Brightfield, 40× oil-immersion objective. Bone marrow aspirate smear. Image size 250×250:
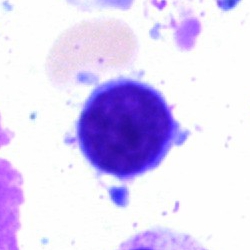
Morphology consistent with a lymphocyte.